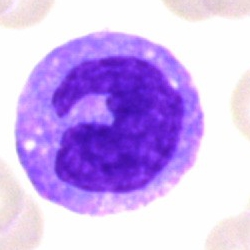Bone marrow aspirate smear, cell at the center — monocyte.